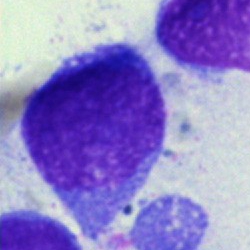 Morphology consistent with a blast.